Bone marrow aspirate smear: 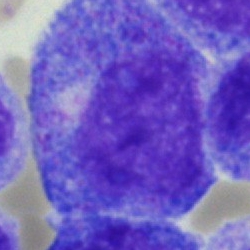

Morphological class — promyelocyte.